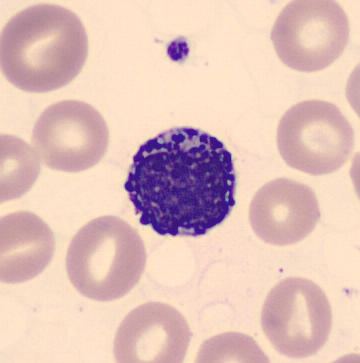Preparation: Peripheral blood film; single-cell crop; May-Grünwald-Giemsa-stained.

Showing a basophilic granulocyte.